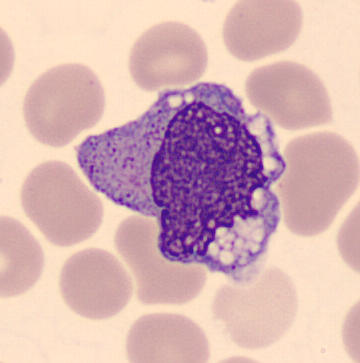
Q: What is this?
A: Monocyte.